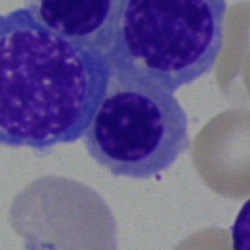 {"cell_type": "normoblast", "lineage": "erythroid"}